Bone marrow smear.
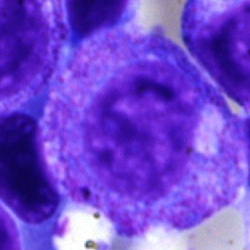
The cell is myelocyte.